Bone marrow smear:
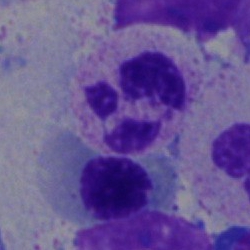A polymorphonuclear neutrophil.